Image size 250×250; bone marrow smear:
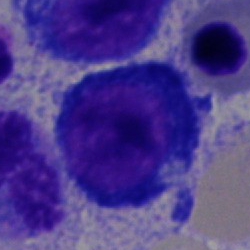 The cell shown is a pronormoblast.